Bone marrow smear · brightfield microscopy, 40× oil immersion — 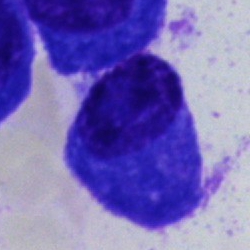

The cell type is plasma cell.